Bone marrow smear — 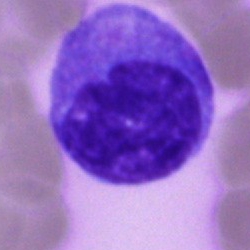
Impression — monocyte.